Bone marrow aspirate smear
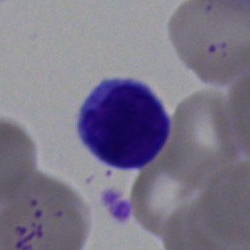

Cell type — lymphocyte.